May-Grünwald-Giemsa/Pappenheim stain. Bone marrow smear.
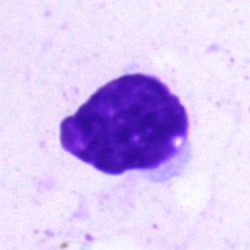
The cell shown is an artifact.